Brightfield, 40× oil-immersion objective. Bone marrow smear. 250 by 250 pixels.
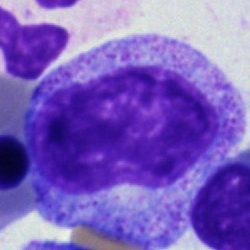 The cell type is metamyelocyte.